Field centered on one cell · bone marrow smear — 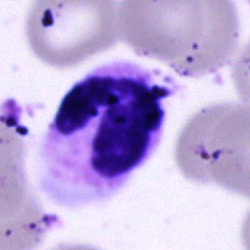Specimen: bone marrow smear.
Classification: segmented neutrophil.